40× oil immersion · bone marrow smear: 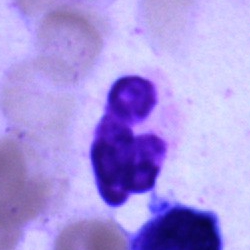

An artefact.